Pappenheim-stained · field centered on one cell · bone marrow smear
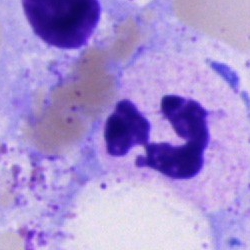

Specimen: bone marrow smear.
Cell: segmented neutrophil.
Lineage: myeloid.